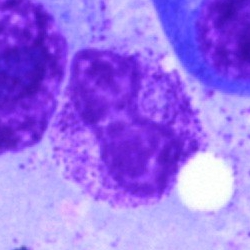
The cell is artefact.